Bone marrow aspirate smear
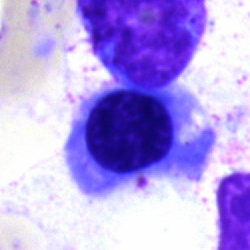 Cell — normoblast.